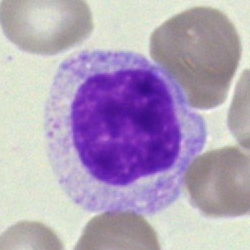
Showing a normoblast.